Bone marrow smear
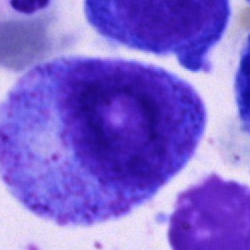

Classification = promyelocyte.